Bone marrow aspirate smear. Brightfield microscopy, 40× oil immersion. Single-cell crop:
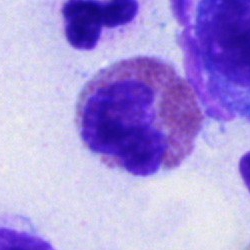 The cell shown is an eosinophilic granulocyte.